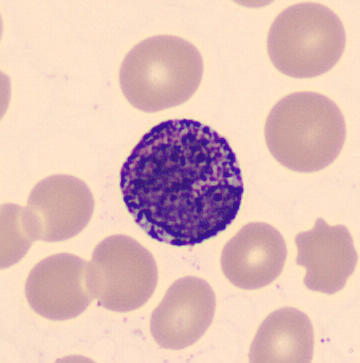

The classification is basophil.